Peripheral blood smear. 100× objective, oil immersion — 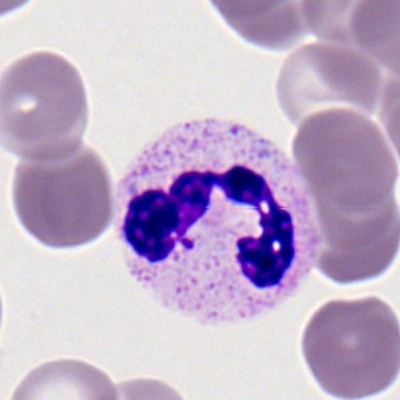

Showing a segmented neutrophil.